250×250 px · bone marrow aspirate smear · 40× oil immersion
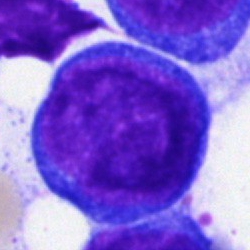
Cell type = blast cell.